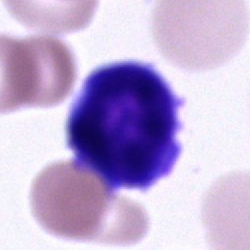 Q: Which cell type is shown here?
A: Unidentifiable cell.